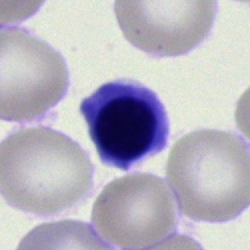

Cell type: erythroblast.